Bone marrow aspirate smear · May-Grünwald-Giemsa/Pappenheim stain: 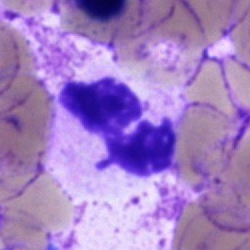
Specimen: bone marrow aspirate smear.
Classification: neutrophil (segmented).